Bone marrow smear
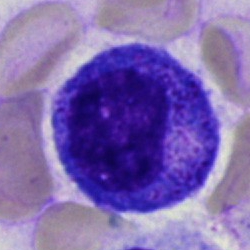
Q: What type of cell is this?
A: It is a promyelocyte.